Bone marrow aspirate smear — 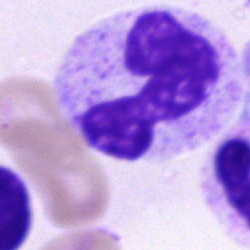Cell at the center identified as a neutrophil (band).